Bone marrow aspirate smear · 40× objective, oil immersion: 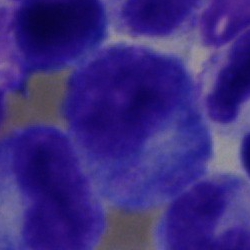Specimen: bone marrow smear.
Cell: promyelocyte.